250×250 px; bone marrow smear; field centered on one cell
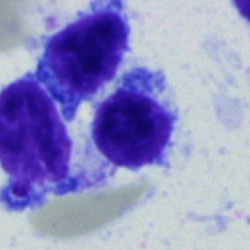Morphological class = lymphocyte.